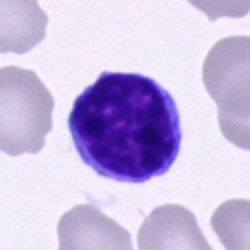

Impression → lymphocyte.